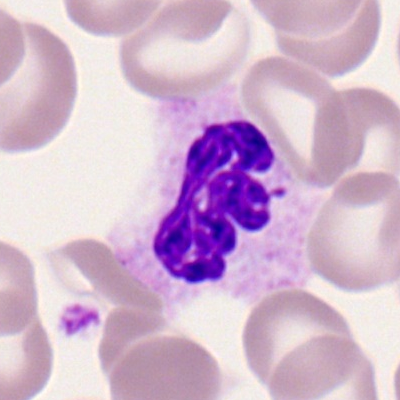{"cell_type": "polymorphonuclear neutrophil", "lineage": "myeloid"}